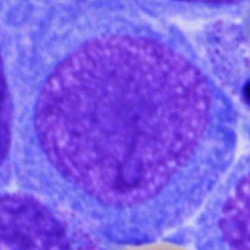 Blast cell.